Bone marrow smear
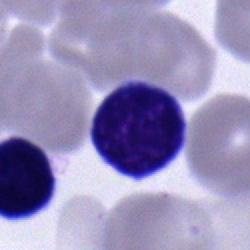 A lymphocyte.